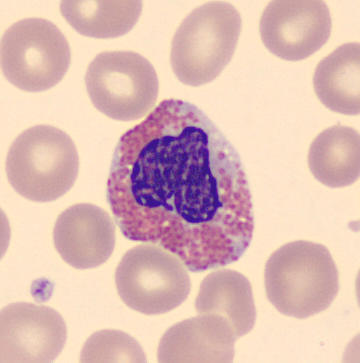 Q: Identify the cell.
A: An eosinophil.